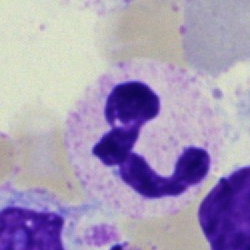
{"cell_type": "polymorphonuclear neutrophil", "lineage": "myeloid"}